Bone marrow smear — 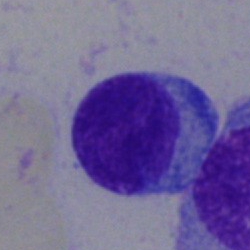{"cell_type": "plasma cell", "lineage": "lymphoid"}